40× objective, oil immersion · bone marrow smear — 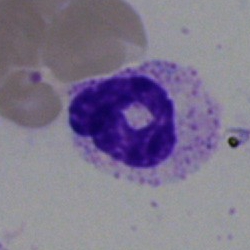
Morphology consistent with a polymorphonuclear neutrophil.